40× objective, oil immersion; bone marrow aspirate smear: 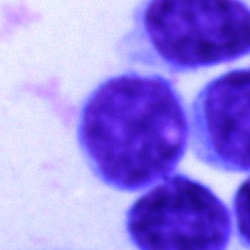Q: What is shown here?
A: Lymphocyte.